Bone marrow smear: 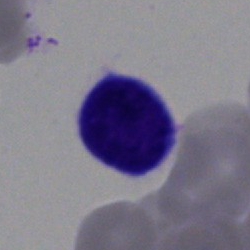

The cell shown is a lymphocyte.